Bone marrow aspirate smear: 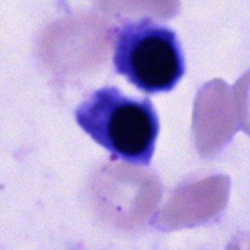

Morphology consistent with an unidentifiable cell.